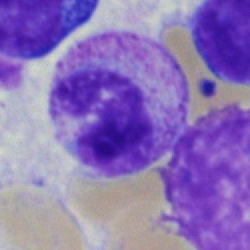
Cell: segmented neutrophil.